Peripheral blood film: 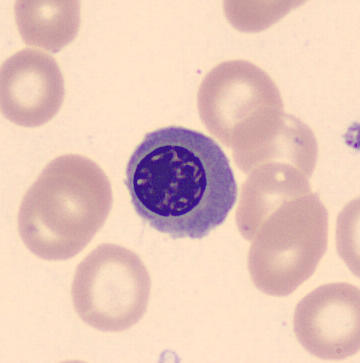
Q: What cell is this?
A: A normoblast.